Bone marrow smear; 250 by 250 pixels
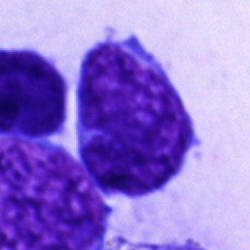 The cell shown is an artifact.